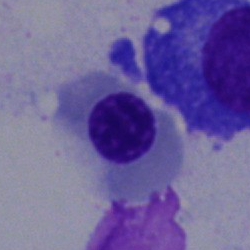
Cell type — nucleated red cell.